Bone marrow aspirate smear — 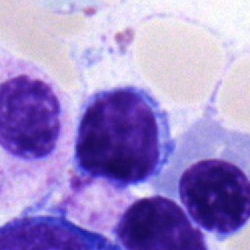The cell is lymphocyte.